Peripheral blood smear. Romanowsky-stained:
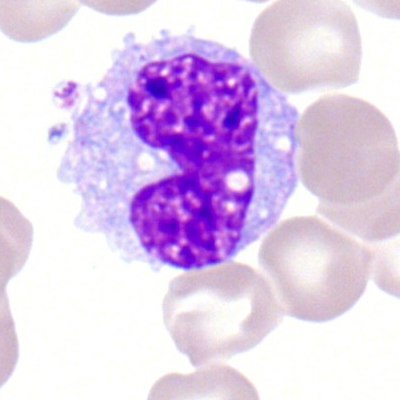
Impression → monocyte.